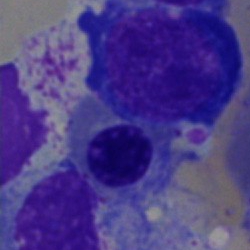

Cell type = nucleated red cell.